Bone marrow smear; cropped around one cell — 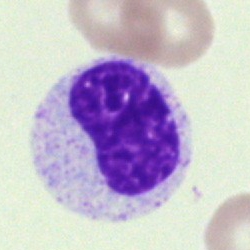A metamyelocyte.